Image size 250×250 · cropped around one cell · bone marrow smear
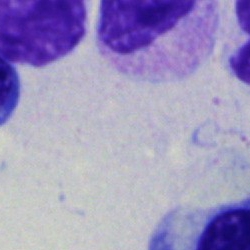

The cell shown is an artifact.